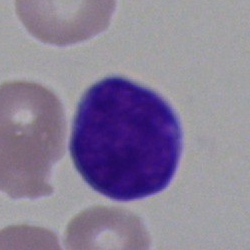 Classification = blast.